Bone marrow aspirate smear · 250 by 250 pixels:
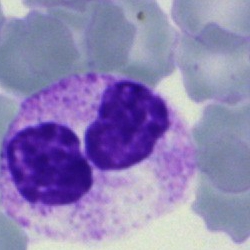Classification — segmented neutrophil.